Brightfield, 40× oil-immersion objective. Bone marrow aspirate smear.
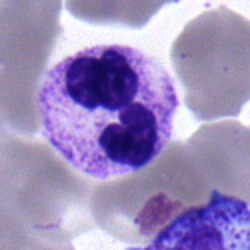 Morphology — polymorphonuclear neutrophil.